Bone marrow smear.
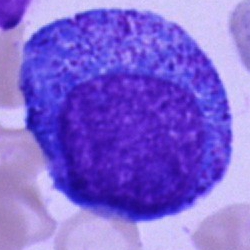

Q: What cell is this?
A: It is a promyelocyte.